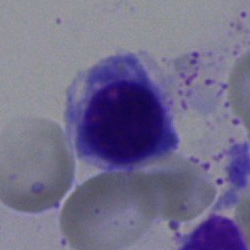{"cell_type": "normoblast", "lineage": "erythroid"}